Bone marrow aspirate smear — 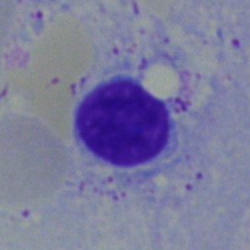The cell is lymphocyte.